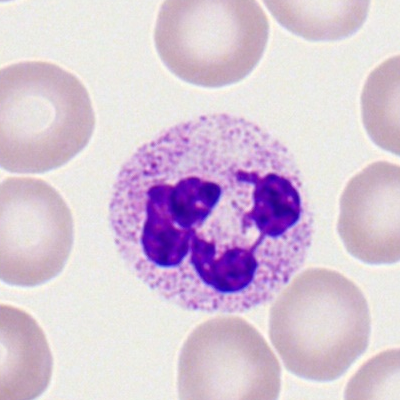 Peripheral blood film, cell at the center — segmented neutrophil.